250 by 250 pixels · cell of interest centered in the field · bone marrow aspirate smear — 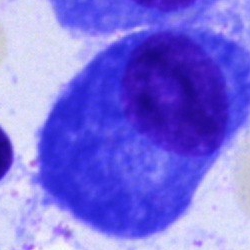Morphology consistent with a plasmacyte.